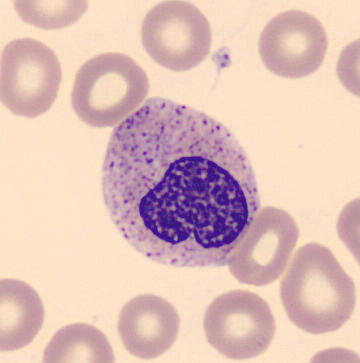 Specimen: peripheral blood smear.
Classification: metamyelocyte.
Lineage: myeloid.

Cell of interest centered in the field · imaged on a CellaVision DM96 analyser.